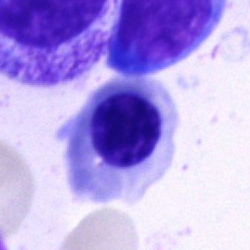
An erythroblast.